Bone marrow smear
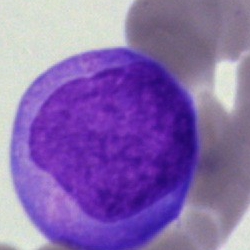
Cell at the center identified as a blast.